Pappenheim-stained · bone marrow aspirate smear — 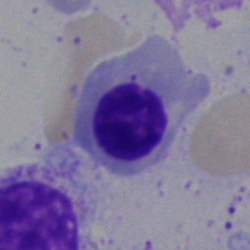 Cell type: nucleated red blood cell.